Bone marrow aspirate smear.
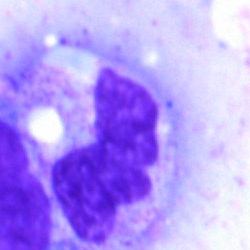Impression — neutrophil (segmented).